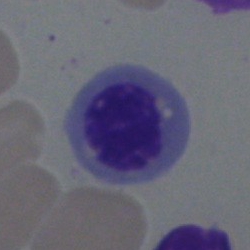Impression — nucleated red cell.